Bone marrow aspirate smear; field centered on one cell; 250 by 250 pixels:
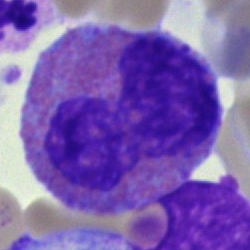

The cell type is eosinophilic granulocyte.